Image size 250×250 · bone marrow aspirate smear · single-cell crop
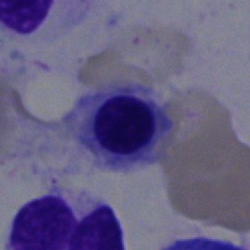

The cell type is normoblast.